Peripheral blood film · image size 400×400:
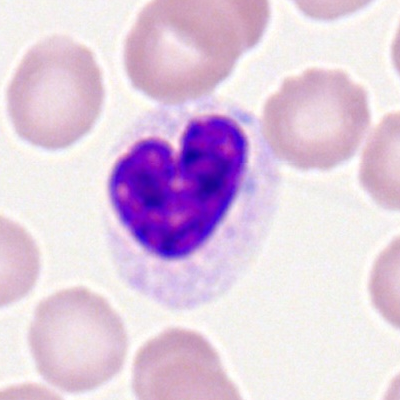Morphology consistent with a neutrophil (band).